Bone marrow smear — 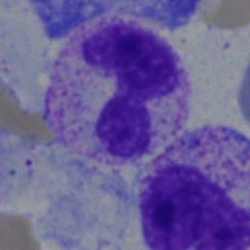Q: Which cell type is shown here?
A: A polymorphonuclear neutrophil.